Bone marrow smear: 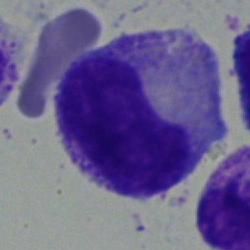

Morphological class = metamyelocyte.